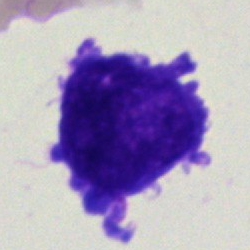 Cell type — blast.